250×250. Cropped around one cell. Bone marrow smear:
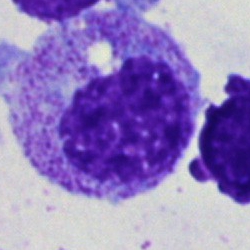 The cell type is myelocyte.